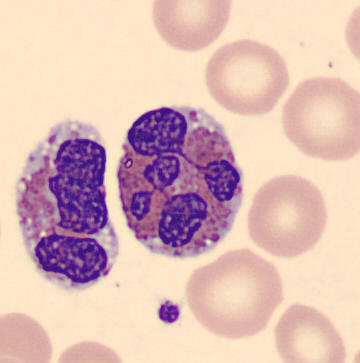Acquisition: Peripheral blood film. Automated cell imaging (CellaVision DM96).

The cell is eosinophil.